Cropped around one cell; brightfield, 40× oil-immersion objective; bone marrow aspirate smear: 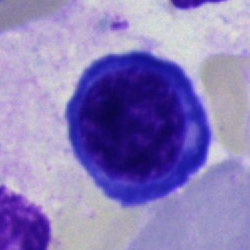
Cell: normoblast.